Peripheral blood smear:
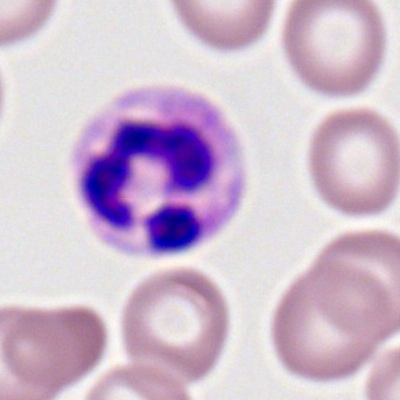
Impression — neutrophil (segmented).